Bone marrow aspirate smear:
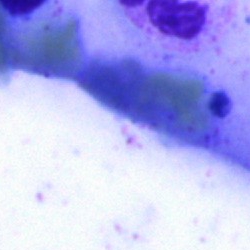

Morphological class = artifact.